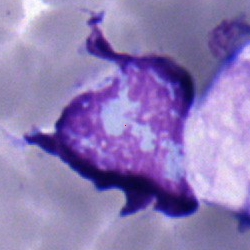

Specimen: bone marrow smear.
Morphological class: monocyte.